Image size 250×250 · bone marrow aspirate smear:
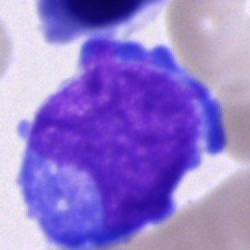Morphological class = blast.